Pappenheim-stained · bone marrow smear: 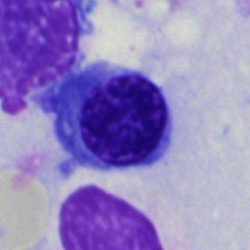 Morphology consistent with a nucleated red blood cell.